Bone marrow smear — 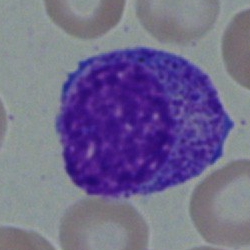
This is a myelocyte.